Bone marrow aspirate smear — 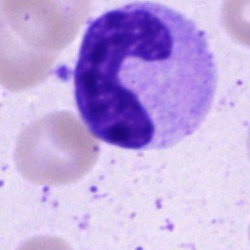
{"cell_type": "neutrophil (band)"}